Bone marrow smear
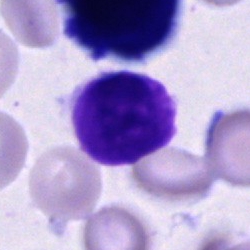 Impression → unidentifiable cell.